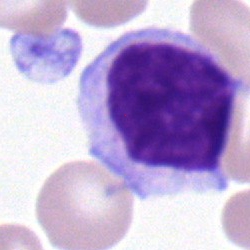

Morphological class — lymphocyte.